Bone marrow aspirate smear: 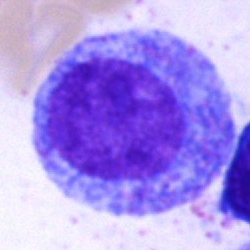
Specimen: bone marrow aspirate smear.
Cell type: promyelocyte.